Bone marrow smear: 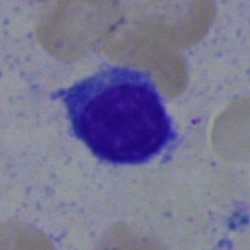 Classification — lymphocyte.